Bone marrow aspirate smear · image size 250×250 · May-Grünwald-Giemsa stain.
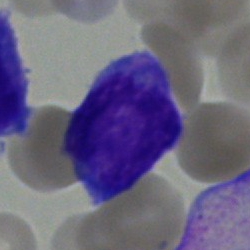
Cell type — blast cell.